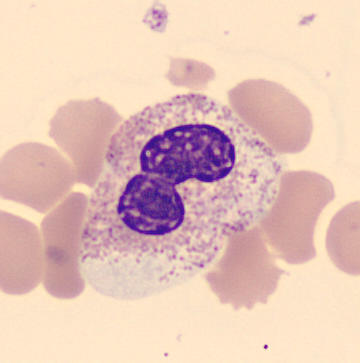 Specimen: peripheral blood film.
Classification: stab cell.
Lineage: myeloid.
Preparation: Single-cell crop.